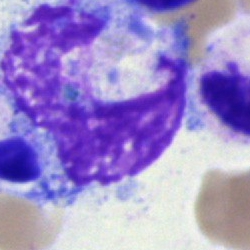 Q: What is shown here?
A: This is an artifact.